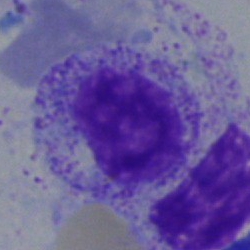
The cell shown is a myelocyte.